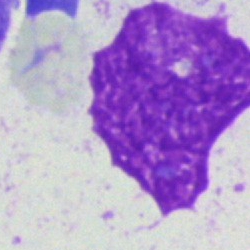 Specimen: bone marrow aspirate smear.
Morphological class: artifact.